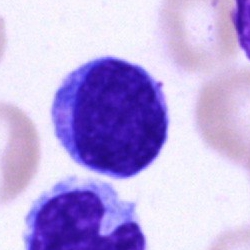

Cell at the center identified as a lymphocyte.